250×250; brightfield microscopy, 40× oil immersion; bone marrow aspirate smear
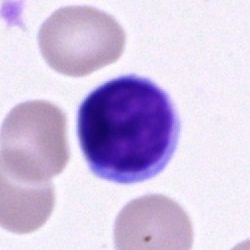

Q: Which cell type is shown here?
A: Lymphocyte.